Pappenheim-stained · bone marrow aspirate smear: 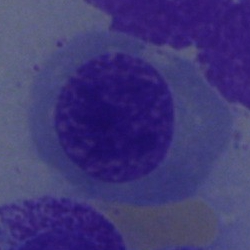The morphological class is nucleated red cell.